Bone marrow aspirate smear
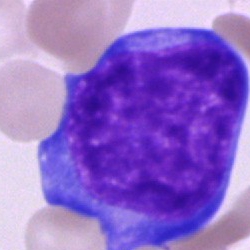
Q: Which cell type is shown here?
A: Blast cell.